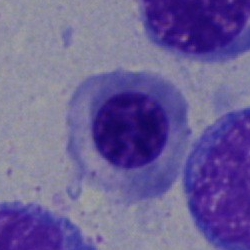 Single-cell crop from a bone marrow smear: normoblast.